Bone marrow smear; 250 by 250 pixels; MGG-stained — 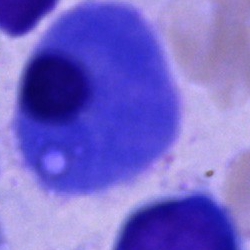
Q: What cell is this?
A: It is a plasma cell.